Bone marrow aspirate smear — 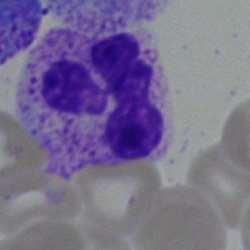
Cell — neutrophil (segmented).